Bone marrow smear.
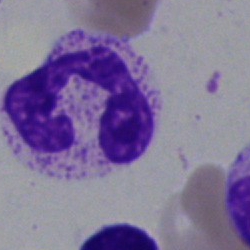 Morphological class: segmented neutrophil.